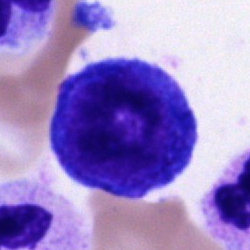 Morphology → proerythroblast.